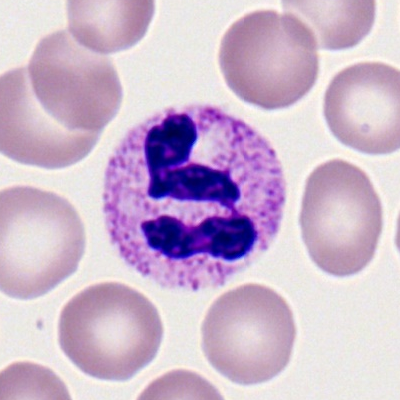Showing a segmented neutrophil.